Bone marrow aspirate smear:
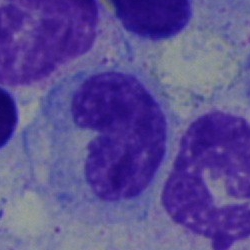

Cell = monocyte.